Bone marrow smear:
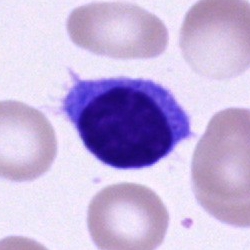The classification is lymphocyte.